Bone marrow aspirate smear
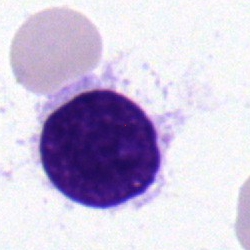 The cell shown is a lymphocyte.